Bone marrow aspirate smear
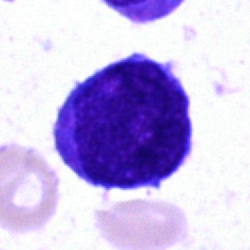

Q: What is shown here?
A: This is a blast cell.